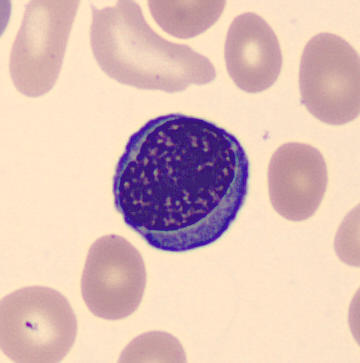 Acquisition: Peripheral blood smear.
Impression → nucleated red blood cell.